Bone marrow aspirate smear.
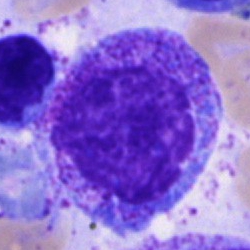

{"cell_type": "progranulocyte", "lineage": "myeloid"}